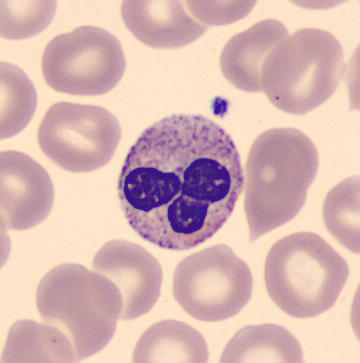 Peripheral blood smear showing a segmented neutrophil.